Bone marrow smear; MGG-stained
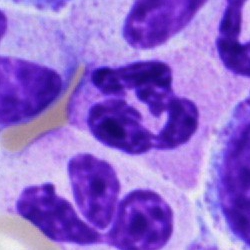
Specimen: bone marrow aspirate smear.
Morphological class: segmented neutrophil.
Lineage: myeloid.